Bone marrow aspirate smear. Brightfield, 40× oil-immersion objective
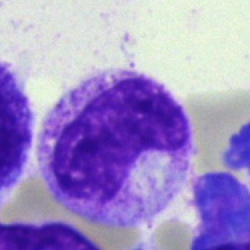
Specimen: bone marrow aspirate smear.
Cell type: metamyelocyte.